250 by 250 pixels; field centered on one cell; bone marrow aspirate smear — 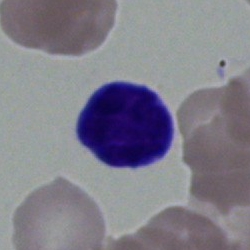

Q: What is the morphological classification of this cell?
A: Lymphocyte.